Bone marrow smear · single-cell crop: 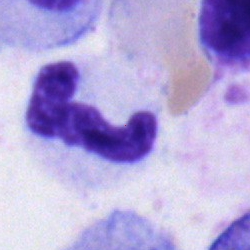
Impression — normoblast.